Bone marrow smear; MGG-stained.
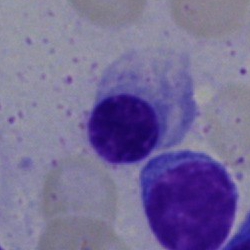
Q: What type of cell is this?
A: Nucleated red blood cell.